Bone marrow aspirate smear. Single-cell crop — 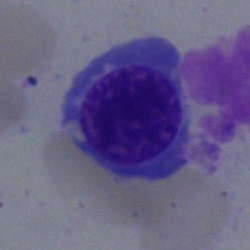
Normoblast.